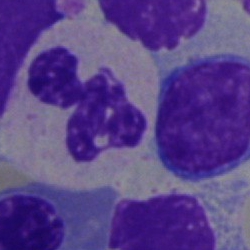 Single-cell crop from a bone marrow smear: polymorphonuclear neutrophil.